May-Grünwald-Giemsa/Pappenheim stain. Bone marrow smear
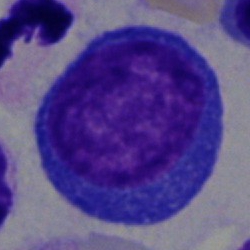Classification — promyelocyte.